Bone marrow aspirate smear
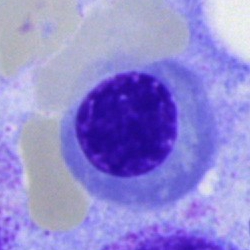 The cell is nucleated red cell.